Bone marrow aspirate smear; cell of interest centered in the field:
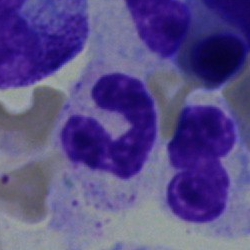
This is a polymorphonuclear neutrophil.